250×250 · bone marrow aspirate smear: 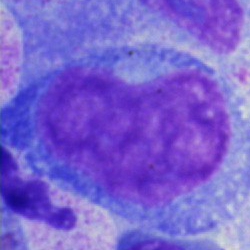

{"cell_type": "blast"}